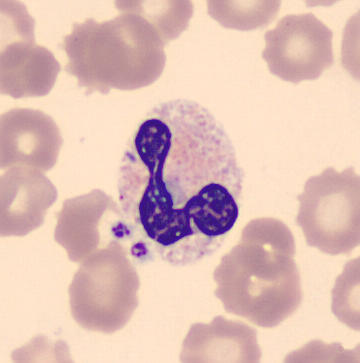
A polymorphonuclear neutrophil.
Acquisition: MGG-stained; peripheral blood film.